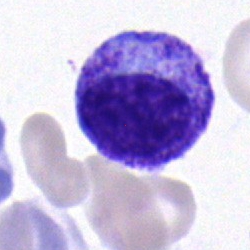

Q: What is shown here?
A: It is a myelocyte.